Bone marrow aspirate smear: 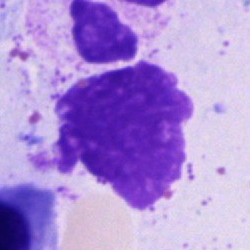
Cell at the center identified as an artefact.